Bone marrow aspirate smear — 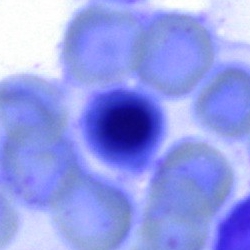
Q: What is shown here?
A: This is a normoblast.